Bone marrow aspirate smear — 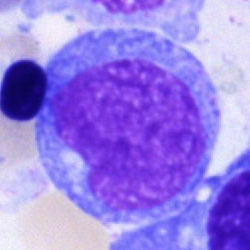
A blast.